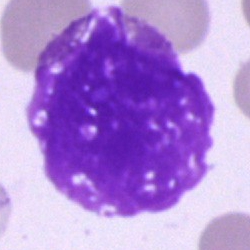
Morphology → artifact.